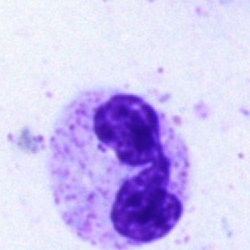
Showing a neutrophil (segmented).